Bone marrow aspirate smear. Cropped around one cell:
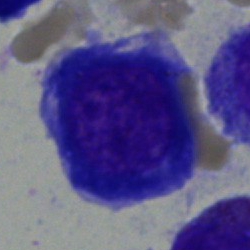The cell is pronormoblast.